Bone marrow aspirate smear.
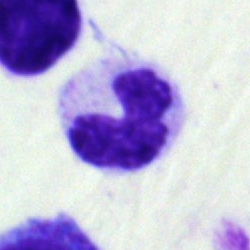

Specimen: bone marrow aspirate smear.
Cell type: band neutrophil.
Lineage: myeloid.